Bone marrow aspirate smear
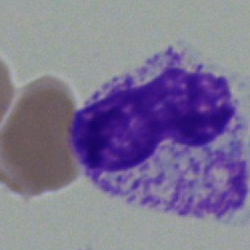 Showing a stab cell.